Bone marrow smear.
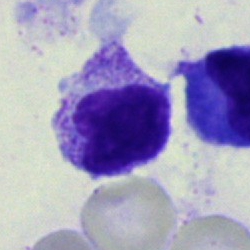Q: Identify the cell.
A: It is a metamyelocyte.